Field centered on one cell · peripheral blood smear:
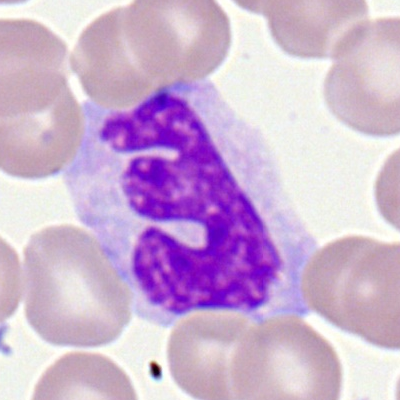
{"cell_type": "monocyte"}